Bone marrow aspirate smear.
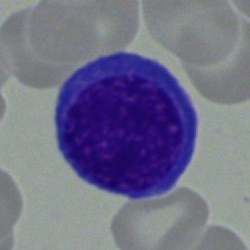
Cell type — normoblast.